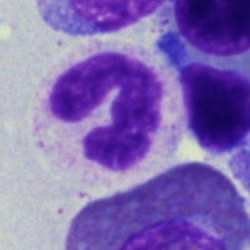

Specimen: bone marrow smear.
Classification: polymorphonuclear neutrophil.
Lineage: myeloid.